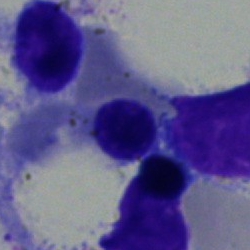

Q: Which cell type is shown here?
A: This is a nucleated red blood cell.